Bone marrow smear: 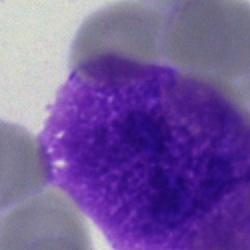
Morphology consistent with an artifact.